Brightfield, 40× oil-immersion objective · bone marrow smear
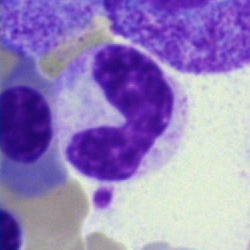

A stab cell.